Bone marrow aspirate smear — 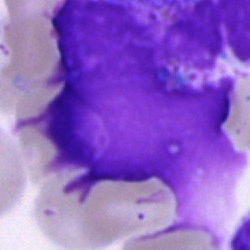Artifact.